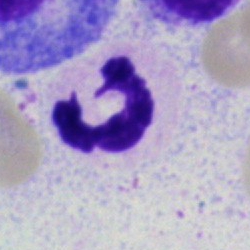 {"cell_type": "neutrophil (segmented)"}